MGG-stained · 250×250 px · bone marrow aspirate smear
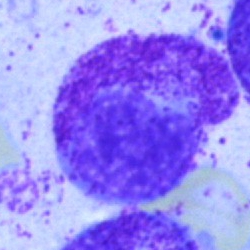

Myelocyte.